Bone marrow aspirate smear
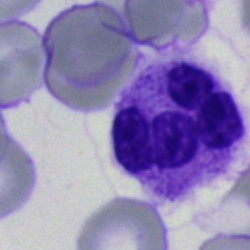 The morphological class is polymorphonuclear neutrophil.